250×250 px · bone marrow aspirate smear · 40× objective, oil immersion
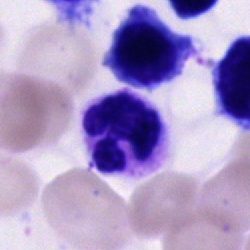 Cell = neutrophil (segmented).